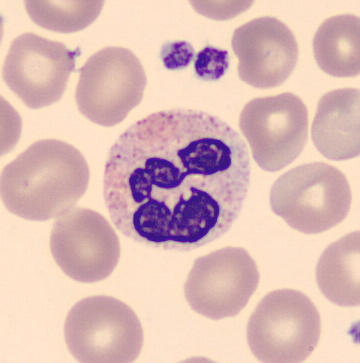
Morphological class — polymorphonuclear neutrophil.